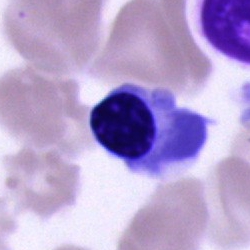
An erythroblast.